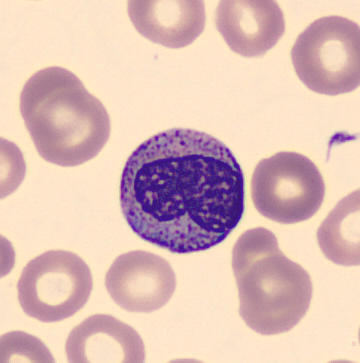 Acquisition: MGG stain. Automated cell imaging (CellaVision DM96). Peripheral blood film.

Q: What is this?
A: It is a metamyelocyte.